Bone marrow smear; field centered on one cell: 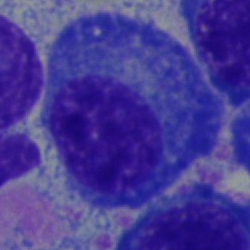

Cell type = plasma cell.